Bone marrow aspirate smear: 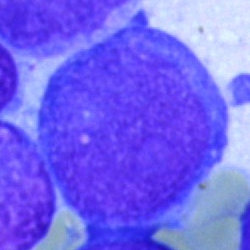

Showing a blast.